Brightfield microscopy, 40× oil immersion; bone marrow smear; 250×250:
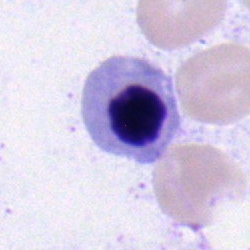Morphology — nucleated red blood cell.